May-Grünwald-Giemsa/Pappenheim stain; bone marrow aspirate smear; brightfield microscopy, 40× oil immersion
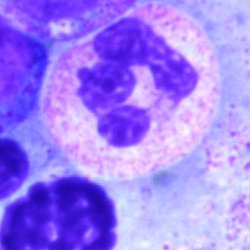

The morphological class is neutrophil (segmented).